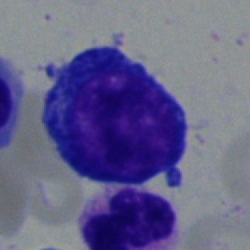
{"cell_type": "pronormoblast"}